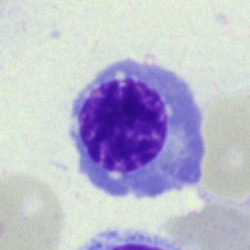

A normoblast.